Bone marrow aspirate smear.
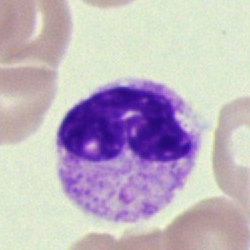
A polymorphonuclear neutrophil.